Bone marrow smear; field centered on one cell.
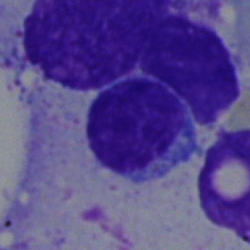

{"cell_type": "lymphocyte", "lineage": "lymphoid"}